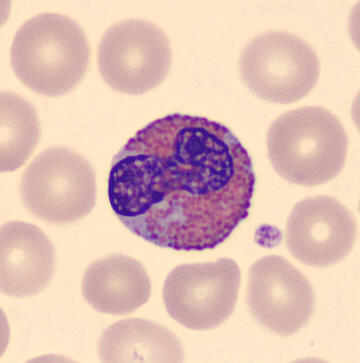 Cell: eosinophilic granulocyte.